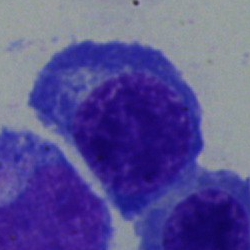Cell = normoblast.